MGG-stained; bone marrow smear: 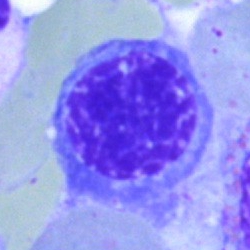

Morphology consistent with a nucleated red cell.